Bone marrow smear: 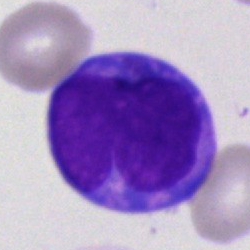 Classification: blast.